Bone marrow smear.
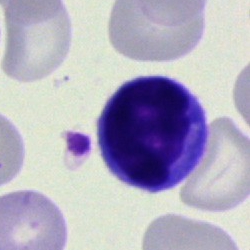 Lymphocyte.